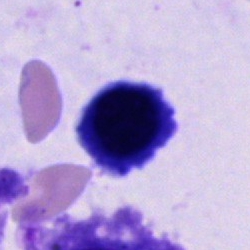 Specimen: bone marrow aspirate smear.
Cell type: unidentifiable cell.